Bone marrow smear — 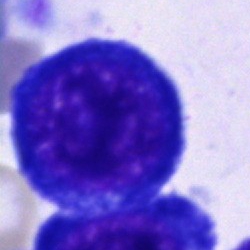 Impression → proerythroblast.